Bone marrow smear.
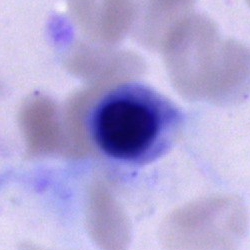Unidentifiable cell.